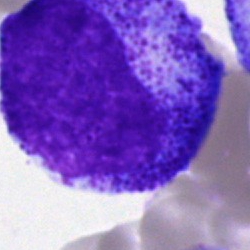
Specimen: bone marrow smear.
Morphological class: promyelocyte.